Bone marrow smear.
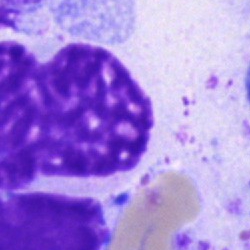

Morphological class = artifact.